Peripheral blood smear
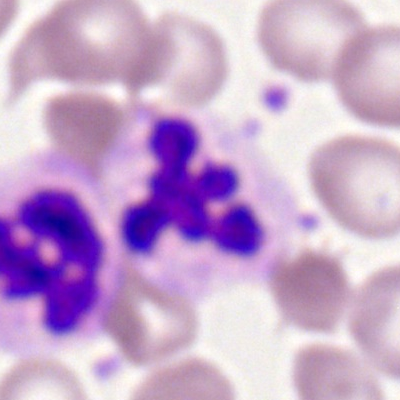 The cell shown is a segmented neutrophil.